Brightfield microscopy, 40× oil immersion; bone marrow aspirate smear — 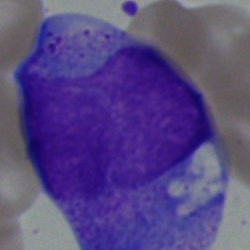
Morphology → promyelocyte.